Single-cell crop. Bone marrow aspirate smear
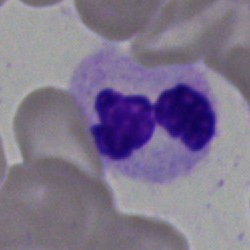
Specimen: bone marrow aspirate smear.
Cell: neutrophil (segmented).